Peripheral blood smear; 100× oil immersion; 400×400 px
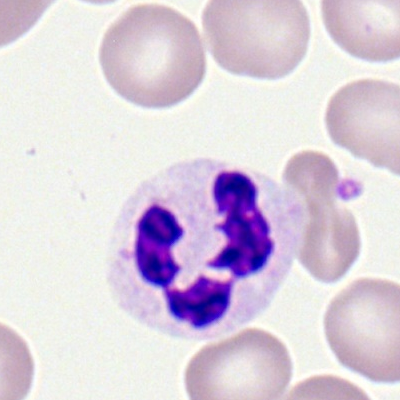
Q: What is the morphological classification of this cell?
A: This is a segmented neutrophil.